40× oil immersion; bone marrow smear: 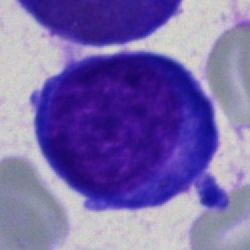
The cell shown is a proerythroblast.